Bone marrow smear:
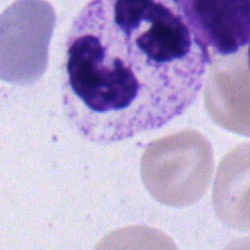Classification = segmented neutrophil.